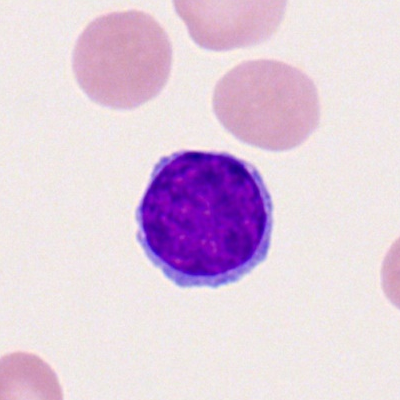
Cell type: lymphocyte.